250×250 · bone marrow aspirate smear
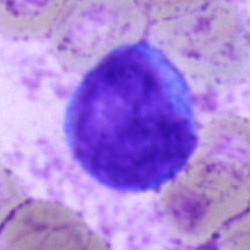{"cell_type": "blast"}